Bone marrow smear
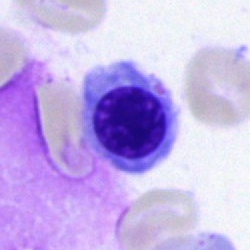 Q: What is the morphological classification of this cell?
A: A normoblast.